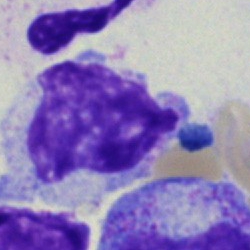
Impression → artifact.